Bone marrow aspirate smear. 40× oil immersion
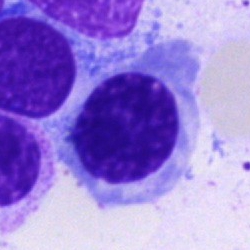 Morphology → normoblast.